Image size 250×250. Bone marrow smear:
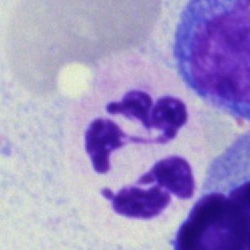Cell: segmented neutrophil.